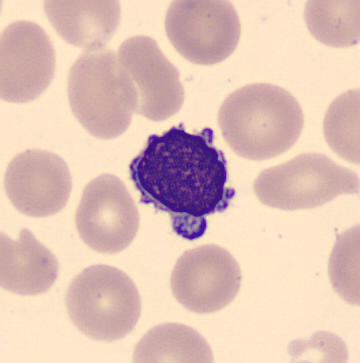Morphology consistent with a lymphocyte. Preparation: 360×363. Peripheral blood smear. May-Grünwald-Giemsa-stained.